Cropped around one cell. Bone marrow smear — 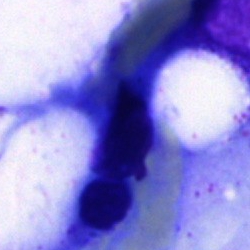

Cell at the center identified as an artifact.